Bone marrow smear; 250 by 250 pixels: 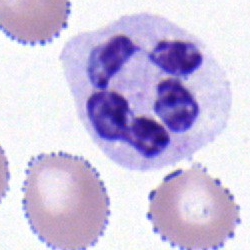
{"cell_type": "polymorphonuclear neutrophil"}